Bone marrow smear:
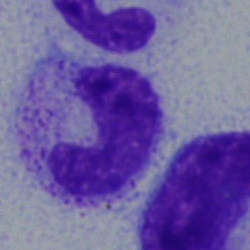

Morphology consistent with a neutrophil (band).